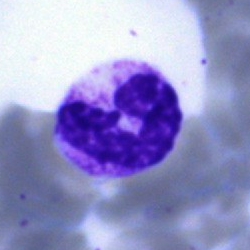Morphology — segmented neutrophil.